Bone marrow smear: 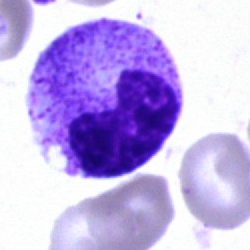
{"cell_type": "stab cell", "lineage": "myeloid"}